250×250; May-Grünwald-Giemsa stain; bone marrow aspirate smear: 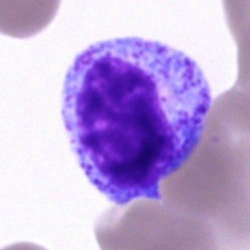 Cell at the center identified as a myelocyte.